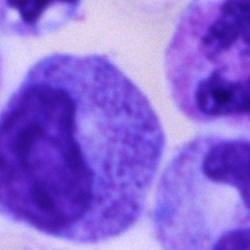 Specimen: bone marrow aspirate smear.
Cell type: promyelocyte.